Bone marrow aspirate smear; field centered on one cell
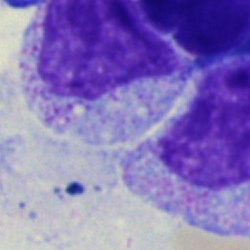Impression — myelocyte.